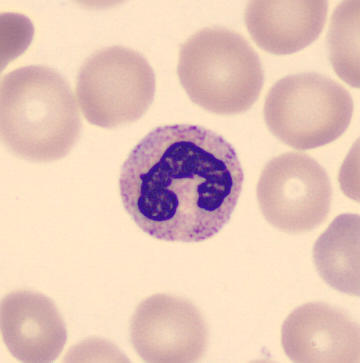 A band neutrophil. Acquisition: Peripheral blood film. MGG-stained. Imaged on a CellaVision DM96 analyser.